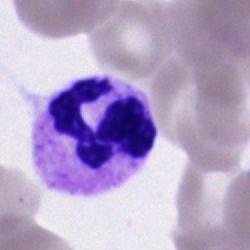 Single-cell crop from a bone marrow smear: segmented neutrophil.